Peripheral blood smear:
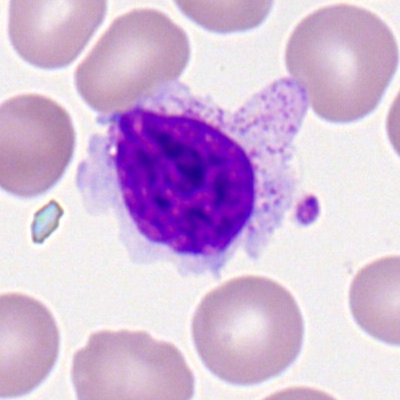 Lymphocyte.